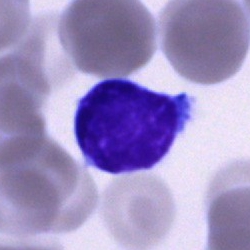 Specimen: bone marrow smear.
Classification: lymphocyte.